Bone marrow aspirate smear
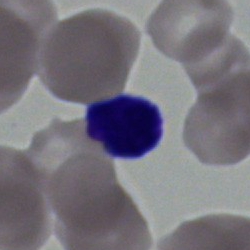 Q: Identify the cell.
A: A lymphocyte.